Bone marrow smear: 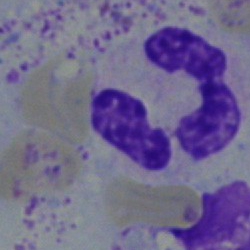Classification: neutrophil (segmented).